Bone marrow smear
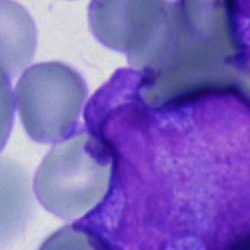 Specimen: bone marrow smear.
Morphological class: blast.